Bone marrow aspirate smear · 40× oil immersion:
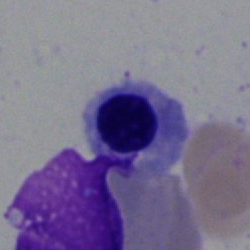

Normoblast.